250×250; bone marrow aspirate smear; cropped around one cell: 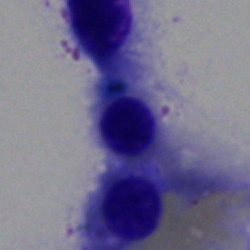 Morphological class — artifact.